Bone marrow smear: 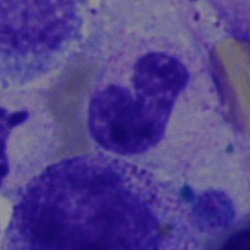Cell type — stab cell.